Peripheral blood film — 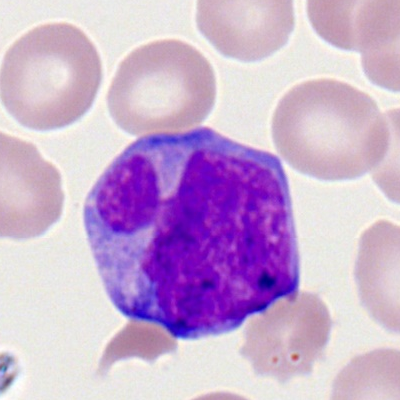 The cell is myeloblast.